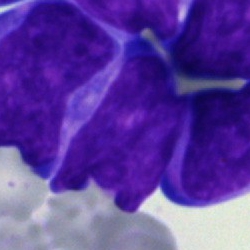Blast cell.